Bone marrow aspirate smear:
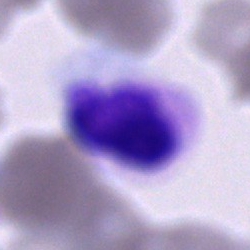 Q: What is shown here?
A: This is an unidentifiable cell.